MGG-stained · bone marrow aspirate smear:
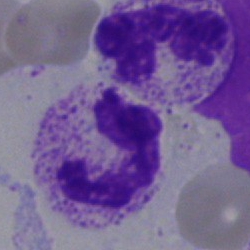

This is a segmented neutrophil.